40× oil immersion; bone marrow aspirate smear:
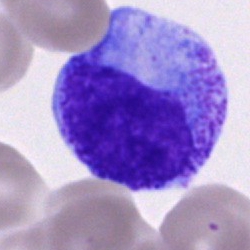
Specimen: bone marrow aspirate smear.
Cell type: promyelocyte.
Lineage: myeloid.